Bone marrow smear · Pappenheim-stained:
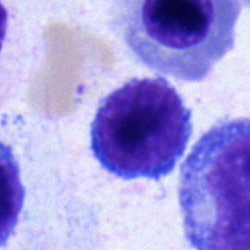Showing a lymphocyte.